Bone marrow aspirate smear. 40× objective, oil immersion. 250×250 px — 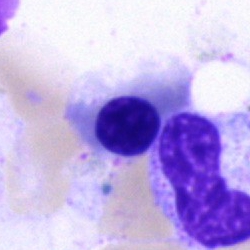 Classification — normoblast.